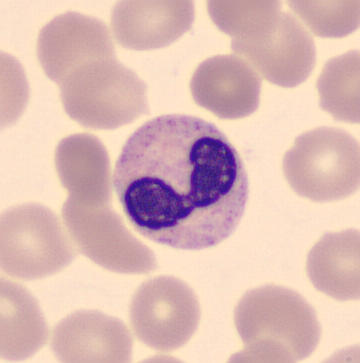

Image: Cropped around one cell; peripheral blood film; May Grünwald-Giemsa stain. Q: What is the morphological classification of this cell?
A: This is a band-form neutrophil.